Brightfield microscopy, 40× oil immersion. Bone marrow smear. 250×250.
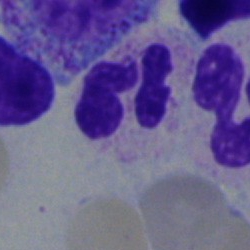 Impression — segmented neutrophil.